Bone marrow aspirate smear: 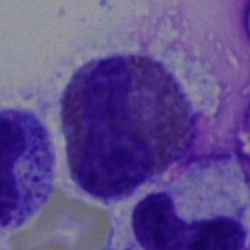 Classification — eosinophilic granulocyte.